Bone marrow aspirate smear: 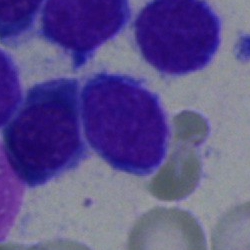
Classification — lymphocyte.